Peripheral blood film:
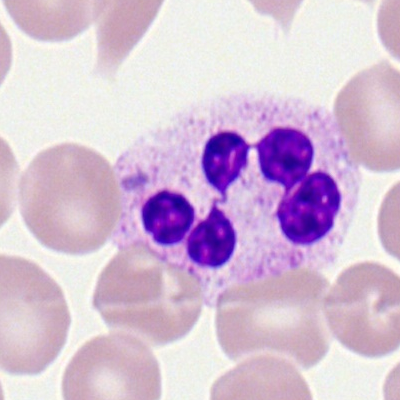 Morphological class: neutrophil (segmented).